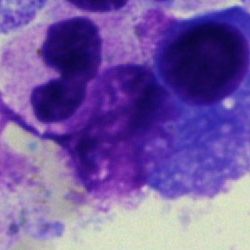A polymorphonuclear neutrophil on a bone marrow smear.